Bone marrow aspirate smear. 250 by 250 pixels: 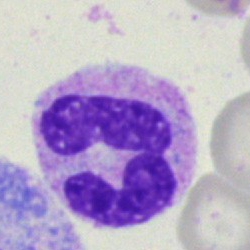

The cell is segmented neutrophil.